Bone marrow aspirate smear; 40× oil immersion; 250 by 250 pixels:
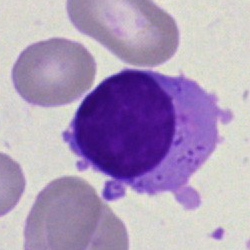The cell type is artifact.